Peripheral blood film.
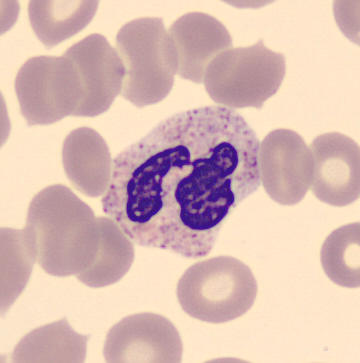The cell shown is a segmented neutrophil.